Bone marrow smear.
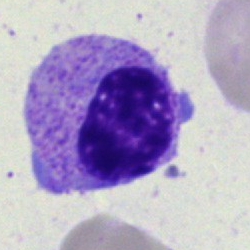
{"cell_type": "myelocyte", "lineage": "myeloid"}